Bone marrow aspirate smear — 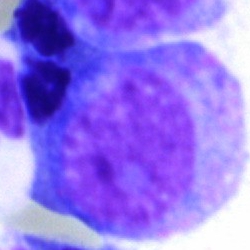 Showing a promyelocyte.